Bone marrow smear. 250 by 250 pixels.
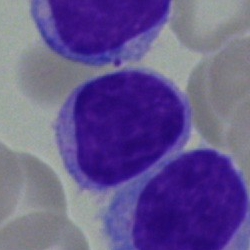 Cell type: lymphocyte.